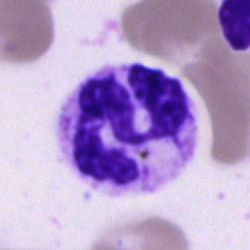
Cell at the center identified as a segmented neutrophil.